250×250 px. Field centered on one cell. Bone marrow aspirate smear — 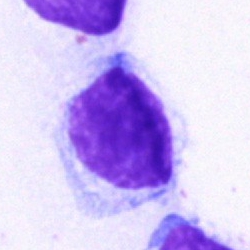
Impression → lymphocyte.